Bone marrow smear; May-Grünwald-Giemsa stain — 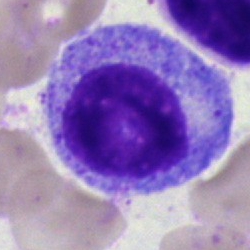This is a myelocyte.